Bone marrow aspirate smear — 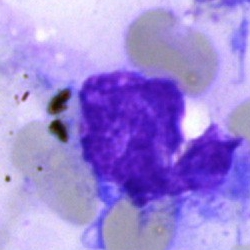
Q: What is shown here?
A: Artifact.